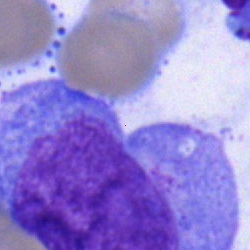 Bone marrow aspirate smear, cell at the center — blast cell.